Bone marrow aspirate smear — 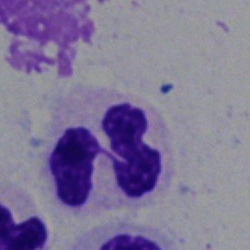 Cell at the center identified as a segmented neutrophil.